Bone marrow aspirate smear · cell of interest centered in the field: 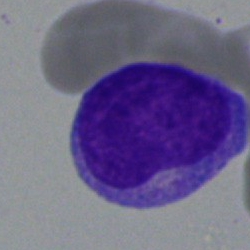
Morphological class: blast cell.